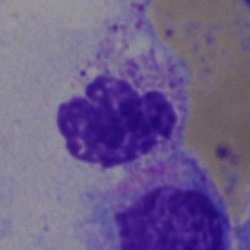
Single-cell crop from a bone marrow smear: neutrophil (segmented).